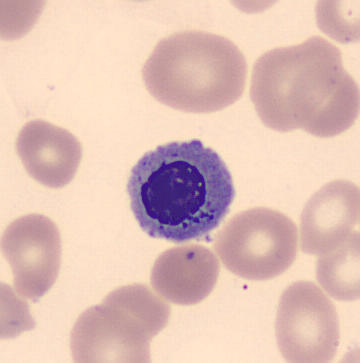Acquisition: Cell of interest centered in the field. Peripheral blood smear.
Q: What is shown here?
A: It is a normoblast.